Bone marrow smear
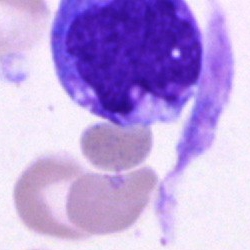

Morphology consistent with a monocyte.